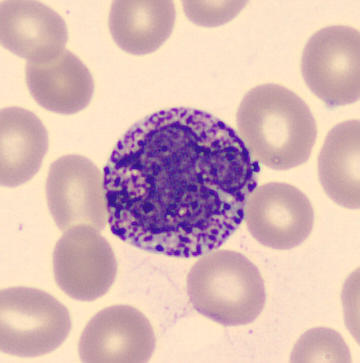

Q: Which cell type is shown here?
A: Basophil.